Bone marrow aspirate smear · MGG-stained · brightfield, 40× oil-immersion objective.
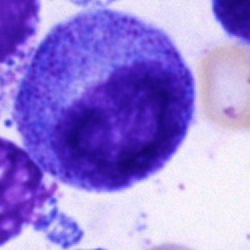
Cell at the center identified as a progranulocyte.